Bone marrow aspirate smear
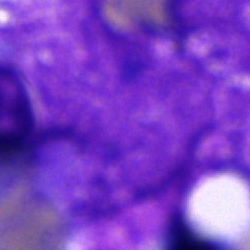
An artefact.